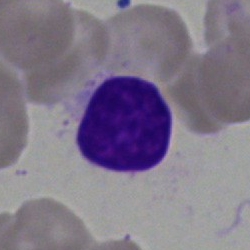 The cell type is artefact.